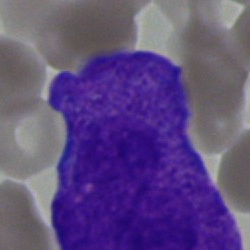
The cell shown is a blast.